Bone marrow smear:
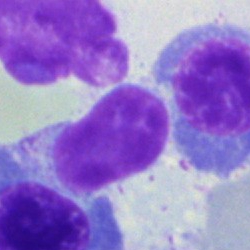

Lymphocyte.